May-Grünwald-Giemsa stain. Bone marrow aspirate smear. Single-cell crop.
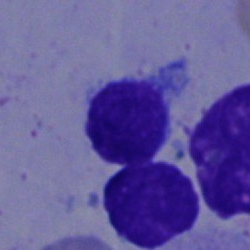

Morphology — lymphocyte.